Bone marrow aspirate smear — 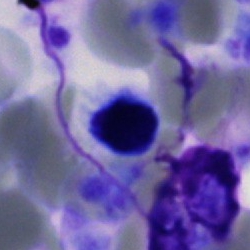

A lymphocyte.